Bone marrow smear:
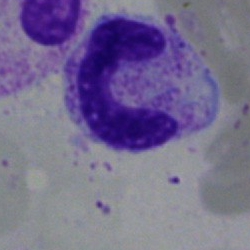Cell = neutrophil (segmented).